Bone marrow smear
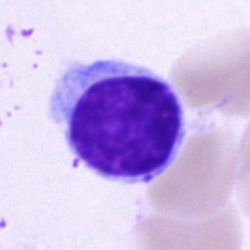Showing a lymphocyte.